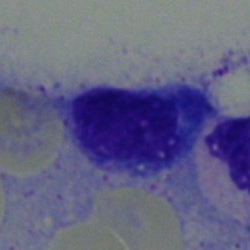

Bone marrow aspirate smear, cell at the center — nucleated red blood cell.